Bone marrow aspirate smear; MGG-stained — 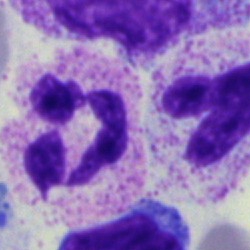This is a segmented neutrophil.